400×400. Peripheral blood film. Single-cell crop — 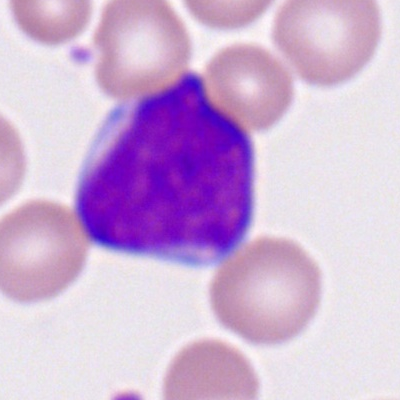Specimen: peripheral blood smear.
Cell: myeloblast.
Lineage: myeloid.